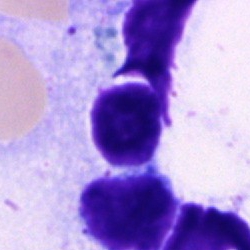

Morphology → lymphocyte.